Bone marrow aspirate smear — 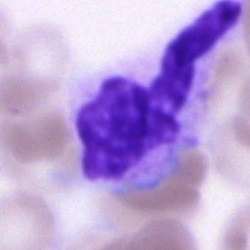 Morphology consistent with a neutrophil (segmented).